Bone marrow smear.
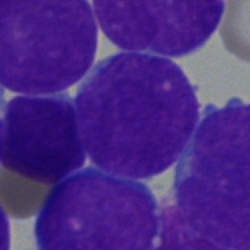

{"cell_type": "blast"}